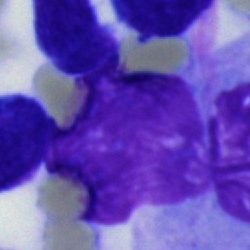 Cell — artefact.